Peripheral blood film.
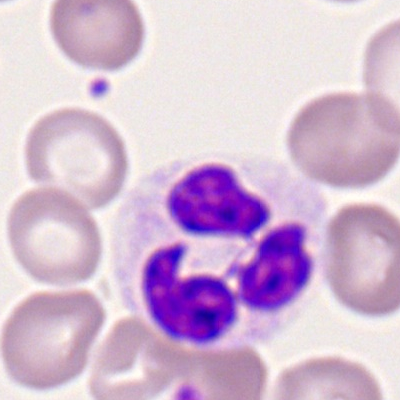

Morphology consistent with a segmented neutrophil.